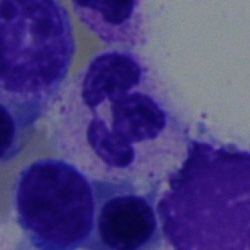Specimen: bone marrow smear.
Cell: segmented neutrophil.
Lineage: myeloid.